Bone marrow aspirate smear. Brightfield microscopy, 40× oil immersion — 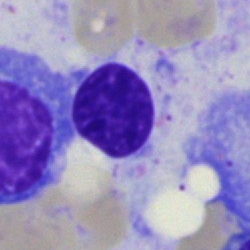 Cell at the center identified as a lymphocyte.